Single-cell crop. Bone marrow aspirate smear. 40× objective, oil immersion.
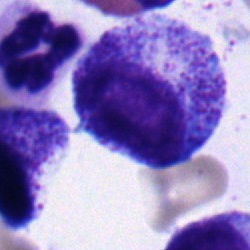 Cell — myelocyte.